Cropped around one cell; bone marrow smear; May-Grünwald-Giemsa stain
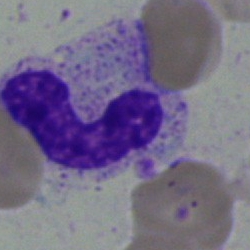

Cell type = band neutrophil.